Bone marrow aspirate smear
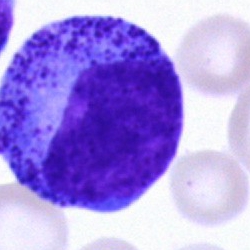

Specimen: bone marrow aspirate smear.
Classification: promyelocyte.
Lineage: myeloid.